Bone marrow smear. 250×250: 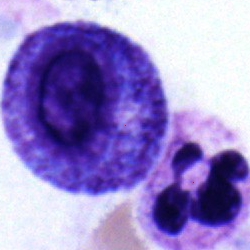
The cell shown is a progranulocyte.